Bone marrow aspirate smear — 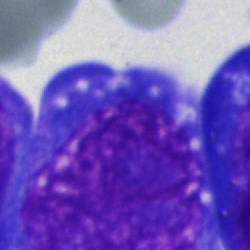
Q: Identify the cell.
A: Blast.